Bone marrow smear — 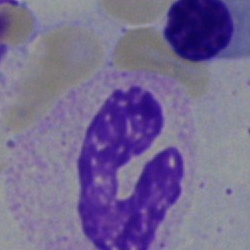
Band-form neutrophil.